Bone marrow aspirate smear · cropped around one cell:
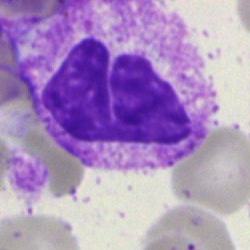
Morphological class: band neutrophil.